May-Grünwald-Giemsa/Pappenheim stain; bone marrow smear
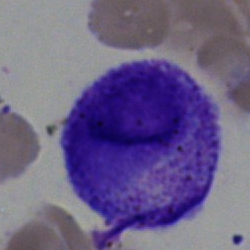Specimen: bone marrow smear.
Cell type: myelocyte.
Lineage: myeloid.